Brightfield, 40× oil-immersion objective · bone marrow aspirate smear · 250×250 px — 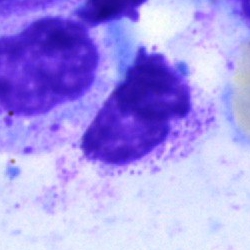
Q: What is shown here?
A: An artefact.